Bone marrow aspirate smear
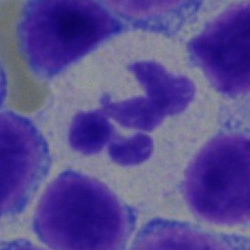

Q: Which cell type is shown here?
A: This is a neutrophil (segmented).